Bone marrow smear · May-Grünwald-Giemsa/Pappenheim stain · image size 250×250 — 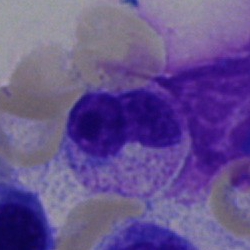

Q: Which cell type is shown here?
A: Neutrophil (band).